May-Grünwald-Giemsa/Pappenheim stain; bone marrow smear: 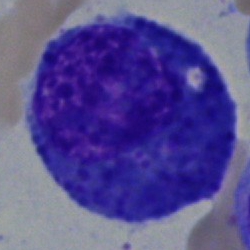
Classification = progranulocyte.